Bone marrow aspirate smear:
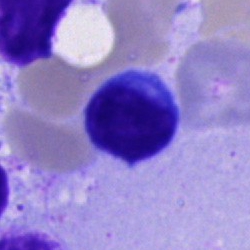Q: What type of cell is this?
A: This is a lymphocyte.